400 by 400 pixels · peripheral blood film
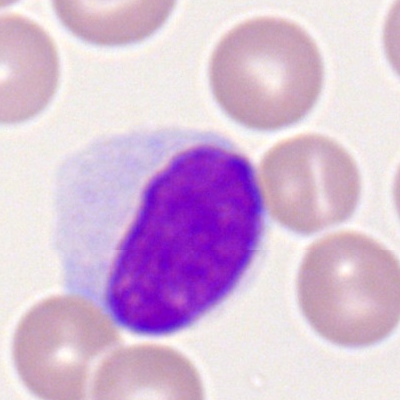
Specimen: peripheral blood smear.
Classification: lymphocyte.
Lineage: lymphoid.